Bone marrow aspirate smear; 40× objective, oil immersion.
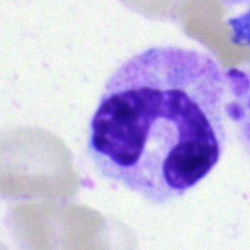
Cell = neutrophil (band).